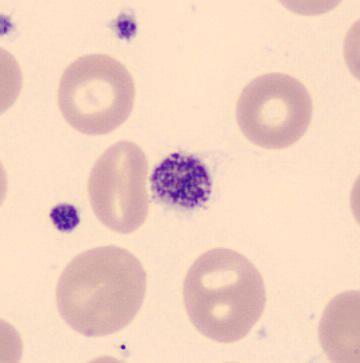
Cell type — thrombocyte.